Bone marrow aspirate smear
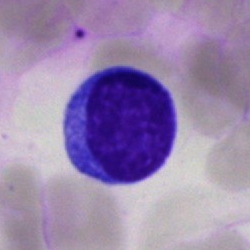Cell type: lymphocyte.